Peripheral blood smear:
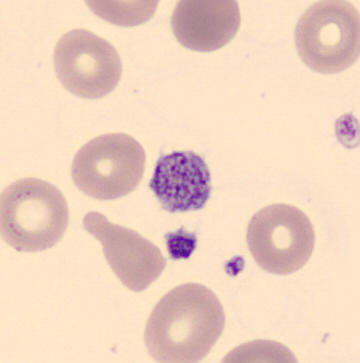

Morphology — thrombocyte.